Bone marrow smear · May-Grünwald-Giemsa/Pappenheim stain: 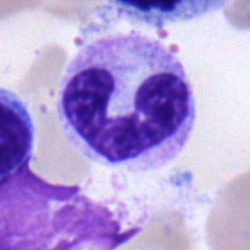

Showing a band neutrophil.